Bone marrow aspirate smear; image size 250×250.
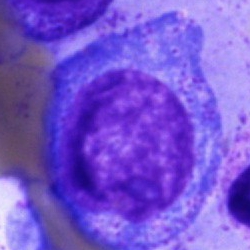

This is a progranulocyte.